Bone marrow aspirate smear
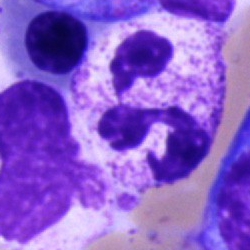 Q: What cell is this?
A: It is a polymorphonuclear neutrophil.